Peripheral blood smear:
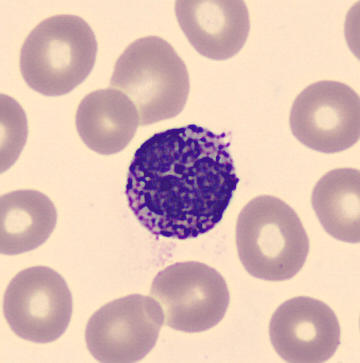{"cell_type": "basophil", "lineage": "myeloid"}